Bone marrow aspirate smear · image size 250×250: 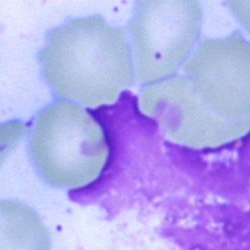
Specimen: bone marrow smear.
Classification: artifact.